Bone marrow aspirate smear
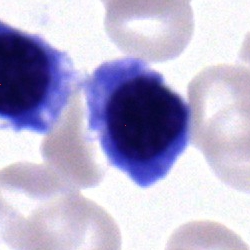
Showing a nucleated red blood cell.